Bone marrow smear. May-Grünwald-Giemsa stain — 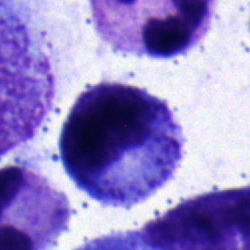Cell at the center identified as a metamyelocyte.